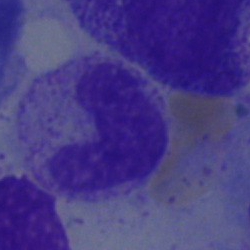 Specimen: bone marrow aspirate smear.
Classification: band neutrophil.